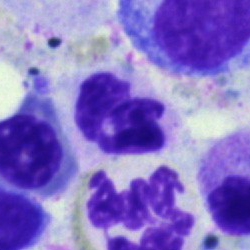The cell is neutrophil (segmented).